Peripheral blood film
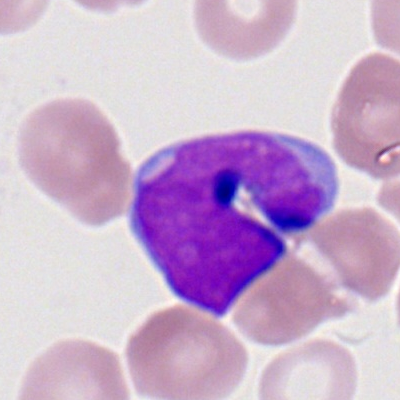
The cell shown is a myeloid blast.